Bone marrow smear. Brightfield microscopy, 40× oil immersion — 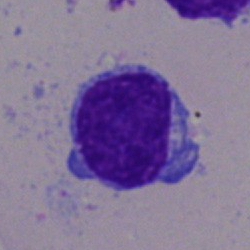 Specimen: bone marrow aspirate smear.
Cell: lymphocyte.